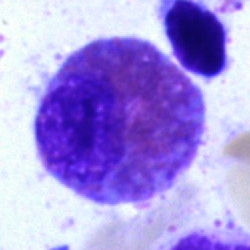
Morphology consistent with an eosinophil.